Bone marrow smear: 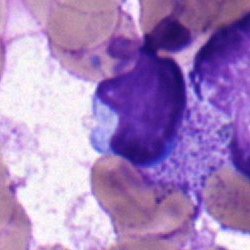

Lymphocyte.